Bone marrow aspirate smear: 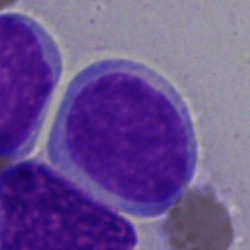

Morphology — blast.